Bone marrow smear. May-Grünwald-Giemsa/Pappenheim stain. 40× objective, oil immersion — 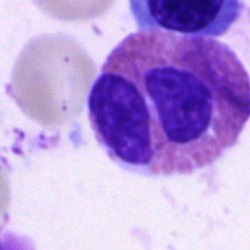 Showing an eosinophil.